Image size 250×250 · cropped around one cell · bone marrow aspirate smear:
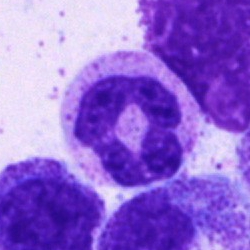 Cell: neutrophil (segmented).